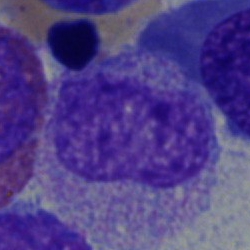

A myelocyte.